250×250 px; bone marrow aspirate smear — 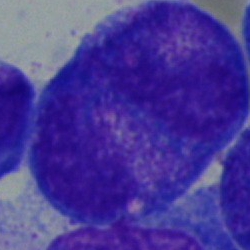 Specimen: bone marrow smear.
Cell type: promyelocyte.
Lineage: myeloid.